Bone marrow aspirate smear. Brightfield, 40× oil-immersion objective: 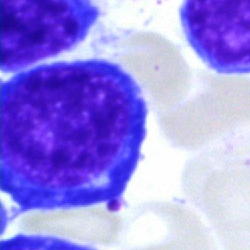 Impression → nucleated red cell.